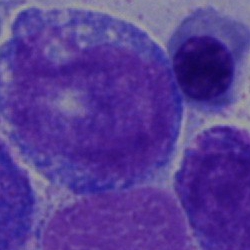

Promyelocyte.